250 by 250 pixels; brightfield, 40× oil-immersion objective; bone marrow aspirate smear — 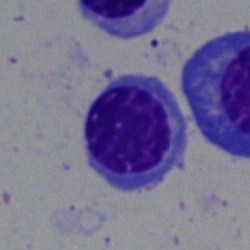Impression → erythroblast.